Bone marrow aspirate smear: 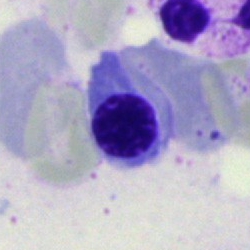
Q: What cell is this?
A: Nucleated red cell.